May-Grünwald-Giemsa stain · single-cell crop · bone marrow smear — 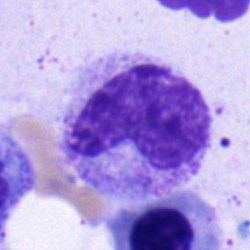Q: Which cell type is shown here?
A: It is a metamyelocyte.